Bone marrow aspirate smear.
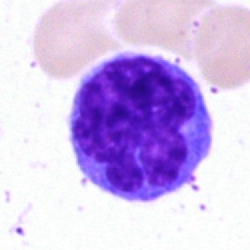Q: What cell is this?
A: It is a monocyte.